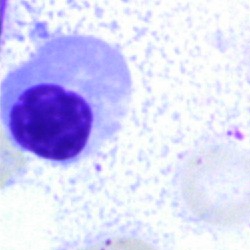 Q: Which cell type is shown here?
A: Nucleated red cell.